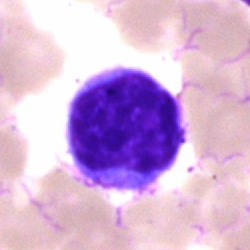 Lymphocyte.